Bone marrow aspirate smear. Cell of interest centered in the field. 250×250:
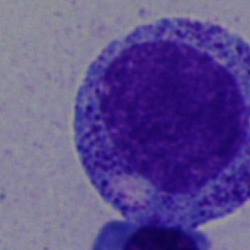 Specimen: bone marrow aspirate smear.
Morphological class: progranulocyte.
Lineage: myeloid.